Bone marrow smear
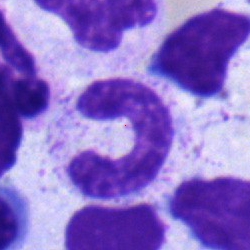
A stab cell.